Bone marrow smear; field centered on one cell; MGG-stained: 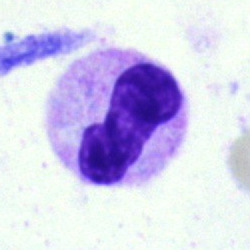This is a band-form neutrophil.